Bone marrow aspirate smear · Pappenheim-stained:
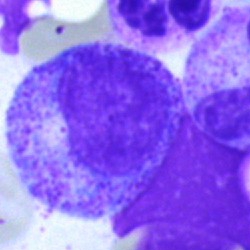 Cell at the center identified as a myelocyte.